Bone marrow smear:
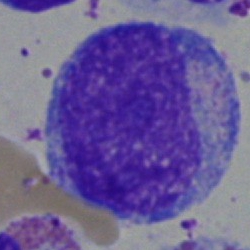

Morphology → blast.